Bone marrow aspirate smear:
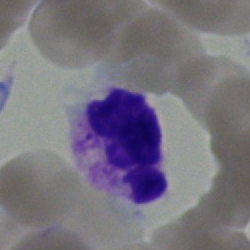Morphology — polymorphonuclear neutrophil.